Peripheral blood film
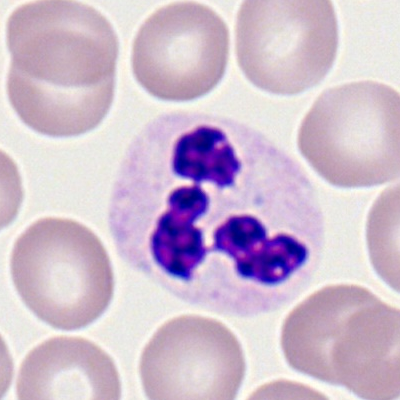 Morphology consistent with a polymorphonuclear neutrophil.